Bone marrow aspirate smear · image size 250×250:
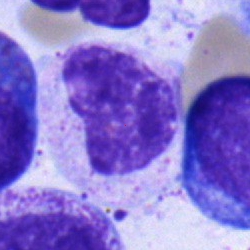

Q: Identify the cell.
A: A metamyelocyte.